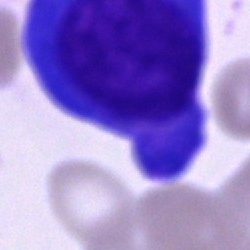 Q: What type of cell is this?
A: A plasma cell.